Bone marrow aspirate smear. Brightfield microscopy, 40× oil immersion — 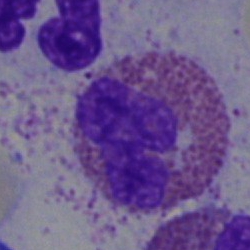The cell is eosinophil.